Bone marrow aspirate smear. May-Grünwald-Giemsa/Pappenheim stain:
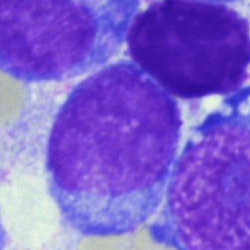
Classification — blast.